Peripheral blood film.
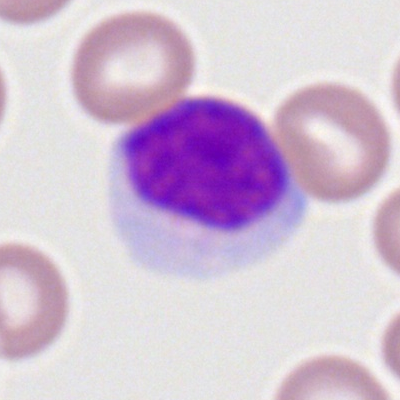
Showing a lymphocyte.